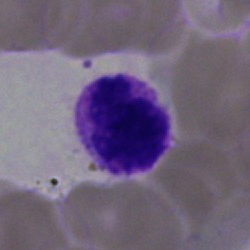 Q: What type of cell is this?
A: Basophilic granulocyte.